Bone marrow smear.
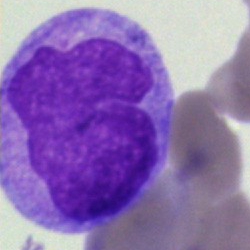Cell at the center identified as a monocyte.